Bone marrow smear
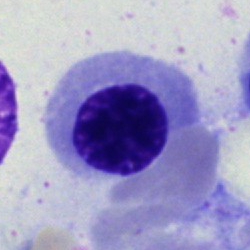

Cell type: normoblast.